Bone marrow smear — 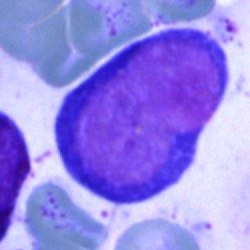 Q: What cell is this?
A: Proerythroblast.